250 by 250 pixels · bone marrow aspirate smear: 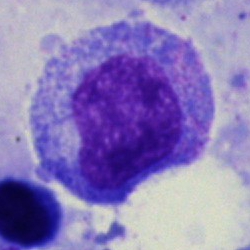 Showing a progranulocyte.